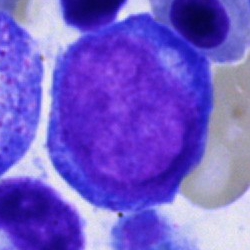The cell is pronormoblast.